Bone marrow aspirate smear · cropped around one cell.
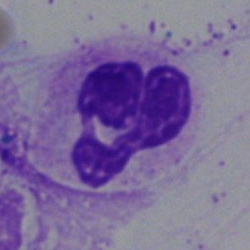 Morphology → neutrophil (segmented).